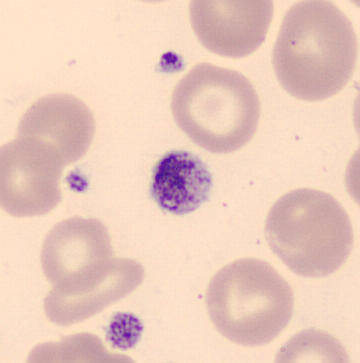

Peripheral blood film.

Identified as a thrombocyte.